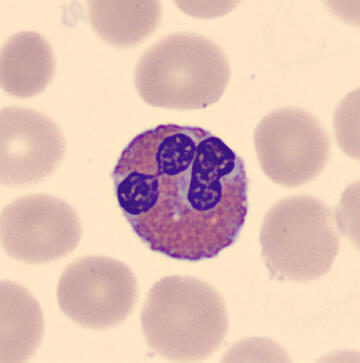

Q: Which cell type is shown here?
A: An eosinophil.